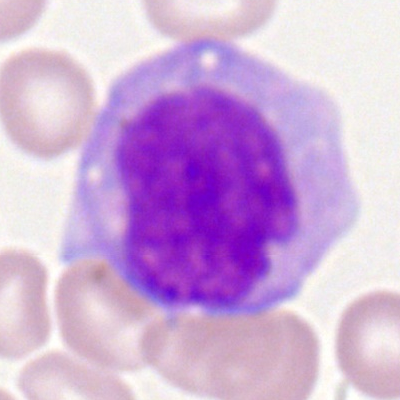
A monocyte.